40× oil immersion; bone marrow aspirate smear:
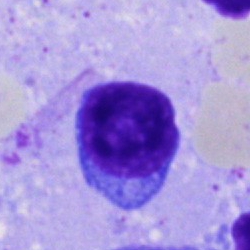 Cell at the center identified as a lymphocyte.